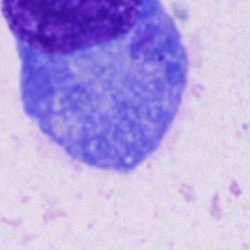
A plasmacyte.